Bone marrow smear · 40× oil immersion · May-Grünwald-Giemsa stain:
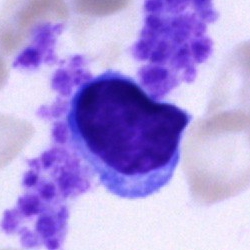 Cell at the center identified as a lymphocyte.